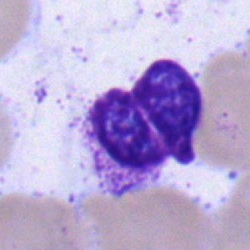
Q: Which cell type is shown here?
A: Segmented neutrophil.